Bone marrow aspirate smear; cell of interest centered in the field; 250×250 px
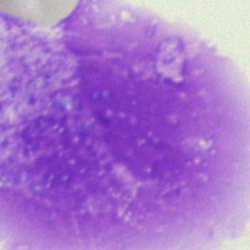 The cell is artefact.